Bone marrow aspirate smear
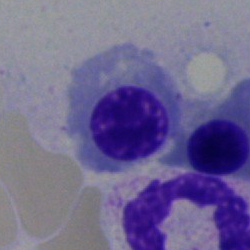Q: What is shown here?
A: It is a nucleated red blood cell.